May-Grünwald-Giemsa stain · bone marrow smear — 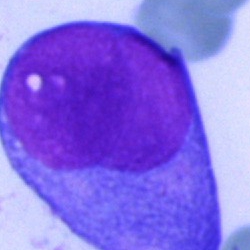
Q: What is shown here?
A: A blast.